Cropped around one cell; peripheral blood film: 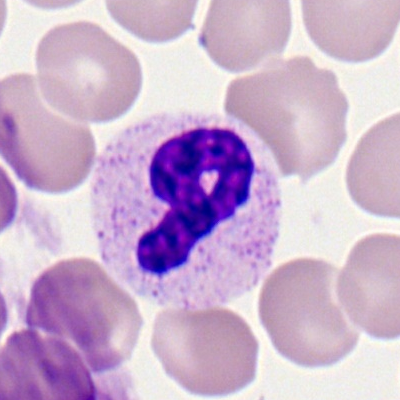 Showing a neutrophil (segmented).